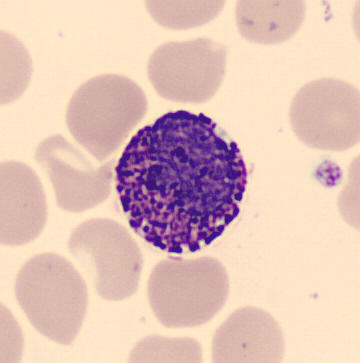 Image: May-Grünwald-Giemsa-stained.
Specimen: peripheral blood smear.
Morphological class: basophilic granulocyte.